Peripheral blood film — 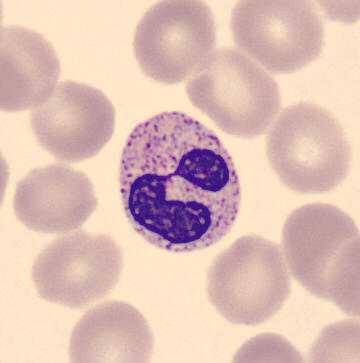
Neutrophil (segmented).